Bone marrow smear. Pappenheim-stained: 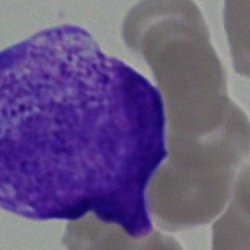 Cell type = blast.